Bone marrow aspirate smear.
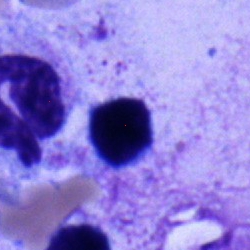 Specimen: bone marrow smear.
Classification: lymphocyte.
Lineage: lymphoid.